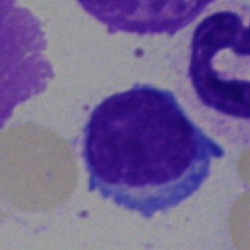
Specimen: bone marrow smear.
Cell: lymphocyte.
Lineage: lymphoid.